Peripheral blood film — 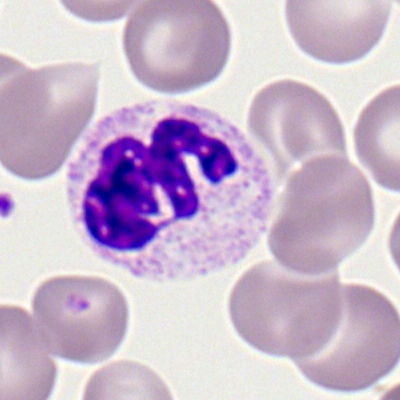 Cell at the center identified as a polymorphonuclear neutrophil.